Bone marrow smear: 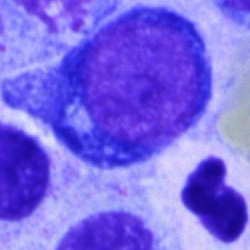
Cell — normoblast.